Bone marrow smear:
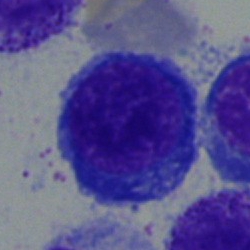

This is a pronormoblast.